Bone marrow aspirate smear · brightfield microscopy, 40× oil immersion: 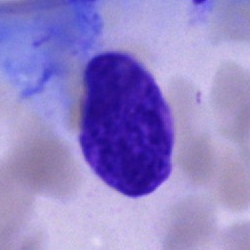 Impression — artifact.